Image size 250×250; May-Grünwald-Giemsa/Pappenheim stain; bone marrow aspirate smear — 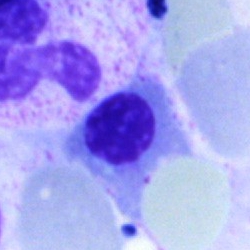Impression — erythroblast.